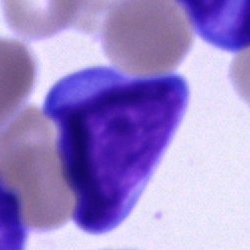 Q: What is the morphological classification of this cell?
A: Blast.